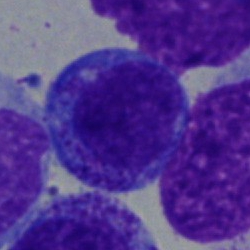

Q: Which cell type is shown here?
A: A promyelocyte.